Peripheral blood smear
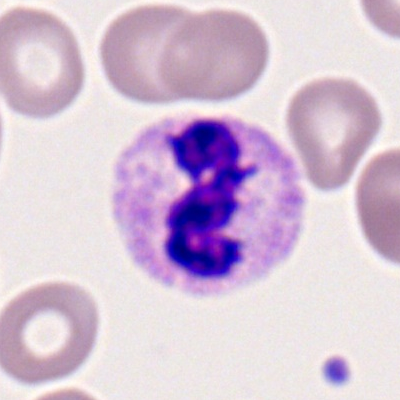 Morphological class — segmented neutrophil.